Bone marrow smear.
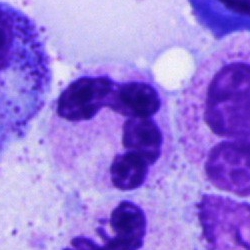

The cell type is polymorphonuclear neutrophil.